Bone marrow smear: 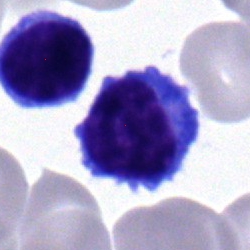 This is a lymphocyte.